Bone marrow aspirate smear:
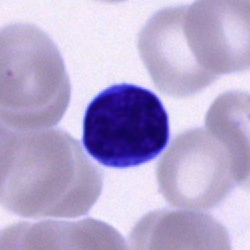
Classification: lymphocyte.